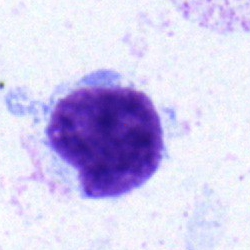Q: Which cell type is shown here?
A: Lymphocyte.